Bone marrow aspirate smear: 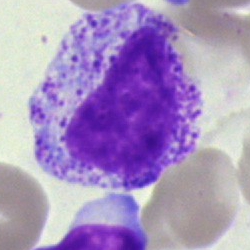
Morphology → myelocyte.